Bone marrow aspirate smear
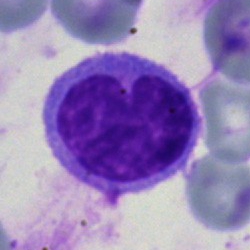Morphology → monocyte.